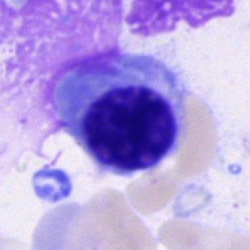

Cell: normoblast.